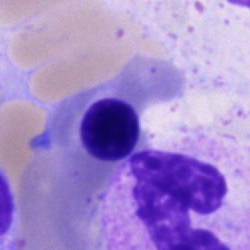

A nucleated red blood cell on a bone marrow smear.